250×250 px; bone marrow smear; cell of interest centered in the field:
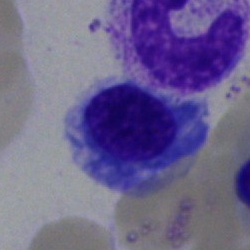Q: What cell is this?
A: This is a nucleated red blood cell.